Peripheral blood smear — 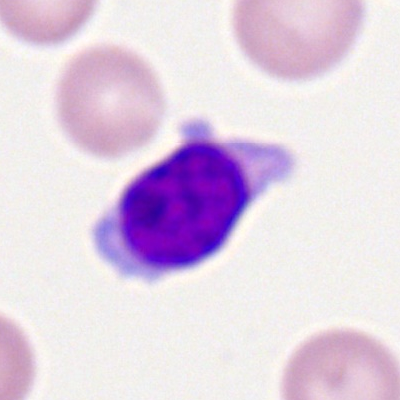 Cell at the center identified as a typical lymphocyte.